Bone marrow aspirate smear:
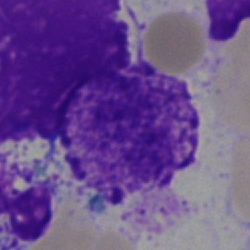 Q: What is shown here?
A: It is an artifact.